Bone marrow smear:
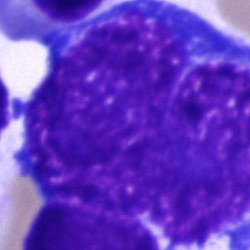Cell at the center identified as an artefact.